MGG-stained; bone marrow smear — 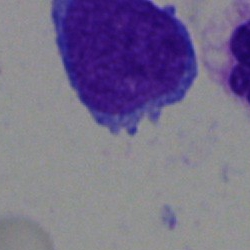Specimen: bone marrow aspirate smear.
Cell type: blast.